Bone marrow smear.
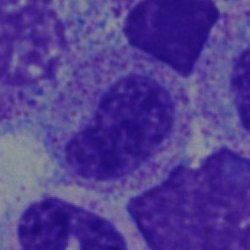
The cell shown is a metamyelocyte.